May-Grünwald-Giemsa stain · bone marrow aspirate smear · 250×250 px
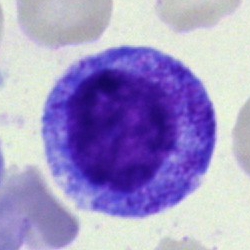Cell = progranulocyte.